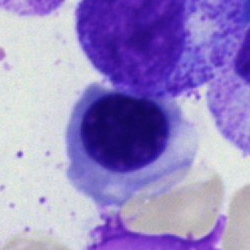Morphological class: nucleated red blood cell.